Bone marrow smear:
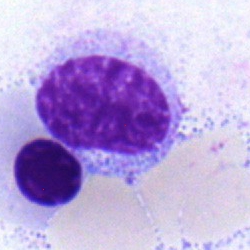This is a myelocyte.